Bone marrow smear.
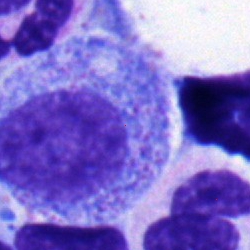The morphological class is promyelocyte.